Bone marrow aspirate smear:
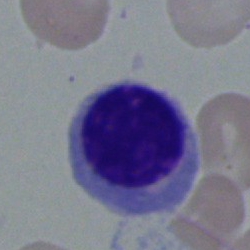An erythroblast.